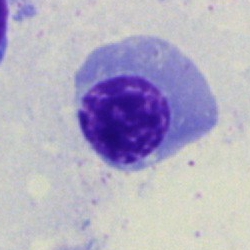Morphology — nucleated red blood cell.